Bone marrow smear.
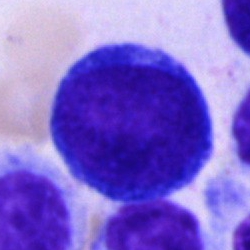

Cell — pronormoblast.